May-Grünwald-Giemsa stain · bone marrow smear: 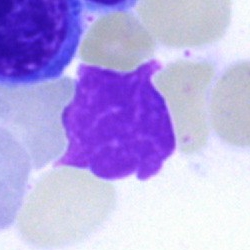 This is an artifact.